Bone marrow smear. MGG-stained. 40× objective, oil immersion.
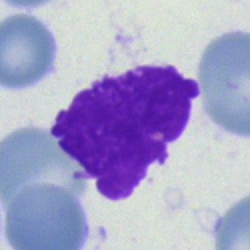
Impression → artefact.